Peripheral blood smear · Romanowsky-type stain
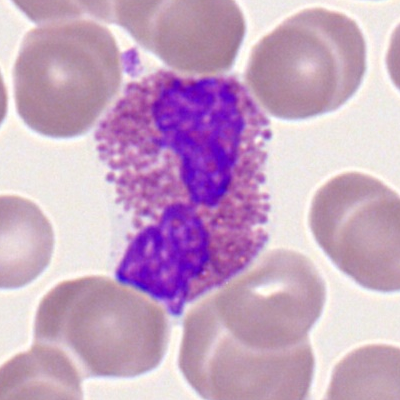This is an eosinophil.